Bone marrow smear; 250×250 — 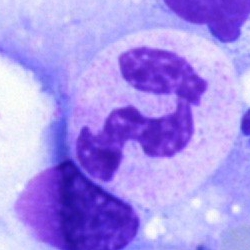Q: Identify the cell.
A: This is a segmented neutrophil.